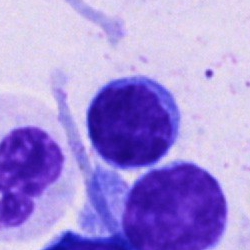 Specimen: bone marrow aspirate smear.
Cell: lymphocyte.
Lineage: lymphoid.